Bone marrow smear — 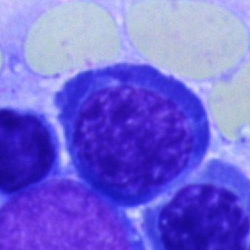

Morphology consistent with an erythroblast.